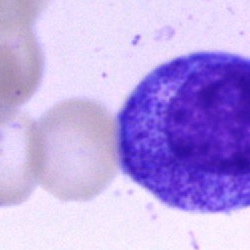
Promyelocyte.